250 by 250 pixels. Bone marrow smear. Field centered on one cell:
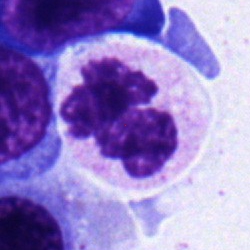Specimen: bone marrow smear.
Classification: neutrophil (segmented).
Lineage: myeloid.